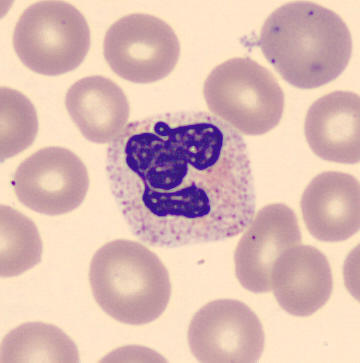

Acquisition: MGG stain.

Specimen: peripheral blood smear.
Cell: segmented neutrophil.
Lineage: myeloid.